Bone marrow smear; single-cell crop; 250×250: 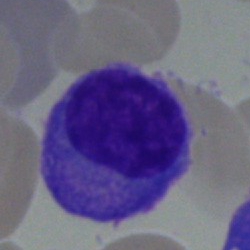
{"cell_type": "plasmacyte", "lineage": "lymphoid"}